Pappenheim-stained · brightfield, 40× oil-immersion objective · bone marrow aspirate smear
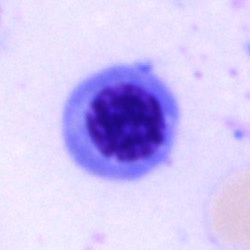

Specimen: bone marrow smear.
Cell: nucleated red cell.
Lineage: erythroid.